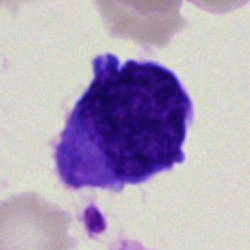
Cell at the center identified as a blast.